Bone marrow smear; 250 by 250 pixels; 40× oil immersion — 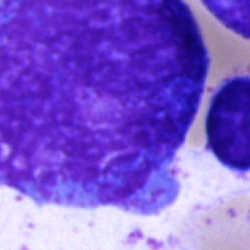Promyelocyte.